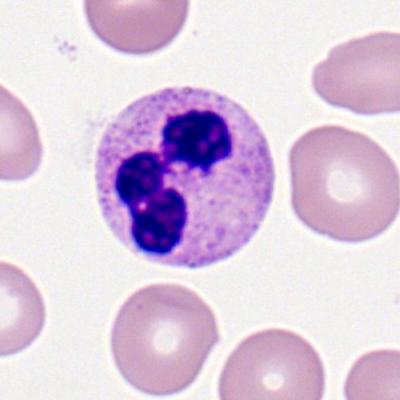

Peripheral blood film, cell at the center — polymorphonuclear neutrophil.